Bone marrow smear
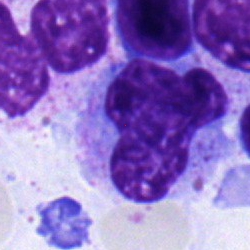

Monocyte.